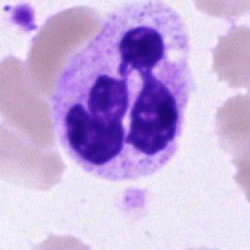Classification: polymorphonuclear neutrophil.